Bone marrow aspirate smear: 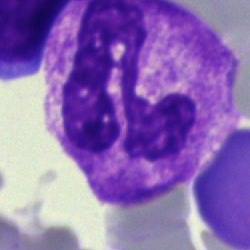{"cell_type": "segmented neutrophil", "lineage": "myeloid"}